Bone marrow smear — 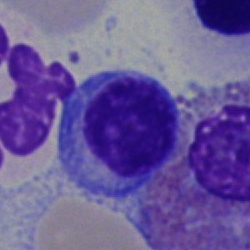
Q: What type of cell is this?
A: A plasmacyte.